Bone marrow smear — 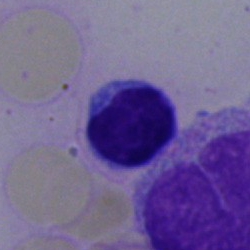
Q: What cell is this?
A: It is a lymphocyte.